40× objective, oil immersion · bone marrow smear · single-cell crop
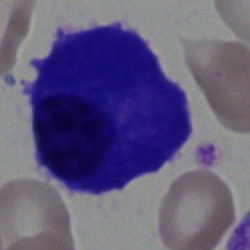

Specimen: bone marrow smear.
Morphological class: plasmacyte.
Lineage: lymphoid.